Bone marrow smear; cell of interest centered in the field — 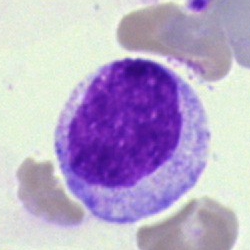 Myelocyte.